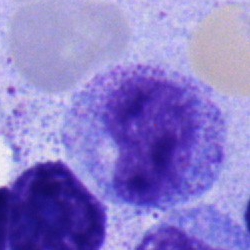{"cell_type": "metamyelocyte"}